Bone marrow smear: 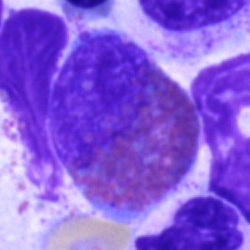Q: Which cell type is shown here?
A: Eosinophilic granulocyte.